Bone marrow smear. Cropped around one cell.
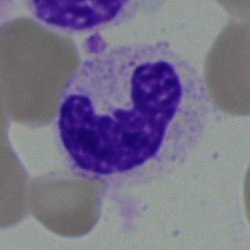Impression — stab cell.